Bone marrow aspirate smear; field centered on one cell: 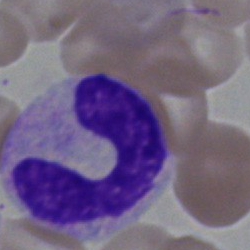

Specimen: bone marrow aspirate smear.
Cell: stab cell.
Lineage: myeloid.